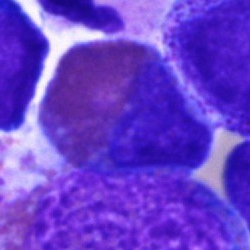

Q: What is the morphological classification of this cell?
A: Eosinophilic granulocyte.